250 by 250 pixels · bone marrow aspirate smear:
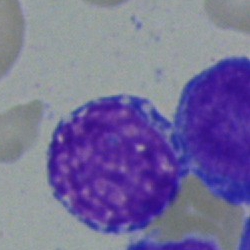

Q: What is shown here?
A: A blast.